Bone marrow smear — 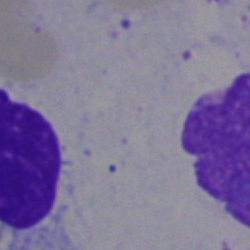
Cell — artefact.